May-Grünwald-Giemsa stain · bone marrow aspirate smear · cell of interest centered in the field:
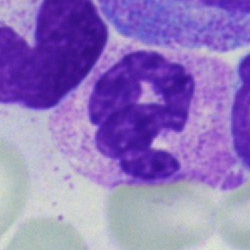

Specimen: bone marrow smear.
Classification: segmented neutrophil.
Lineage: myeloid.